Brightfield microscopy, 40× oil immersion · field centered on one cell · bone marrow aspirate smear — 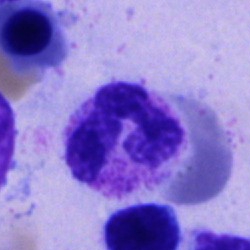 This is a neutrophil (segmented).